Bone marrow aspirate smear — 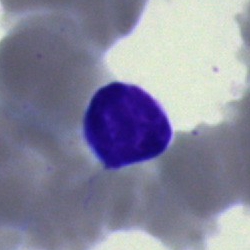Morphology consistent with a lymphocyte.